Bone marrow aspirate smear:
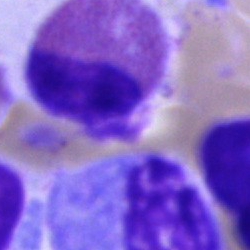

Q: What cell is this?
A: An eosinophilic granulocyte.